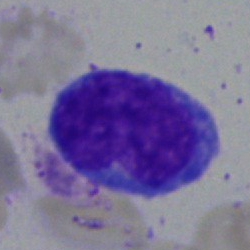 Cell type = blast cell.